Bone marrow smear
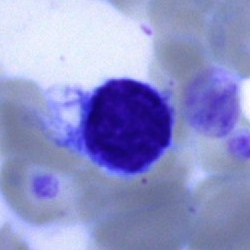
Morphology consistent with a lymphocyte.